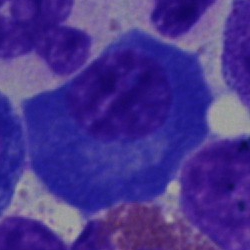This is a plasma cell.